Bone marrow aspirate smear: 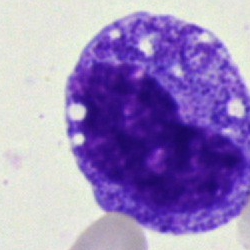
Morphological class = metamyelocyte.